May-Grünwald-Giemsa/Pappenheim stain. Bone marrow smear.
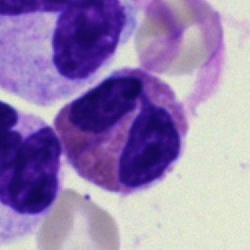 Showing an eosinophil.